40× oil immersion; bone marrow smear:
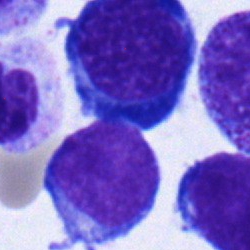 Classification: nucleated red cell.